Peripheral blood smear — 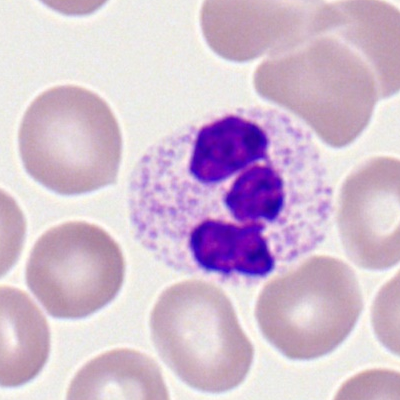Q: Identify the cell.
A: It is a polymorphonuclear neutrophil.